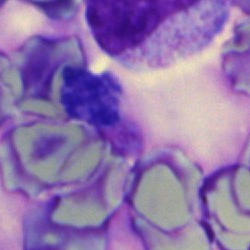

Q: What is shown here?
A: It is an artifact.